Bone marrow aspirate smear · 40× objective, oil immersion: 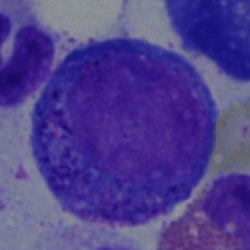
Morphology — progranulocyte.